Bone marrow aspirate smear: 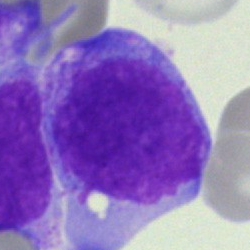Specimen: bone marrow smear.
Classification: blast cell.